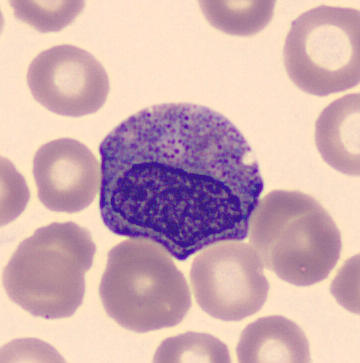 The cell shown is a metamyelocyte.